May-Grünwald-Giemsa stain · bone marrow smear:
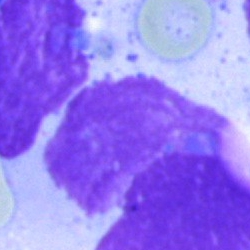

The cell is artefact.